Bone marrow aspirate smear:
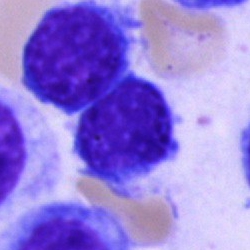Lymphocyte.